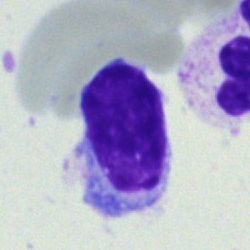

Single-cell crop from a bone marrow smear: lymphocyte.